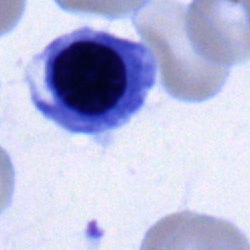Single-cell crop from a bone marrow smear: nucleated red blood cell.